Brightfield microscopy, 40× oil immersion; Pappenheim-stained; bone marrow smear
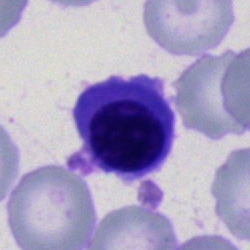
This is a nucleated red blood cell.